40× objective, oil immersion; bone marrow aspirate smear:
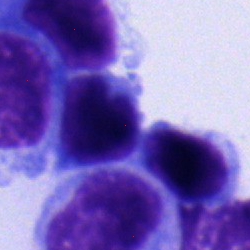 Q: Which cell type is shown here?
A: It is a lymphocyte.